Bone marrow aspirate smear.
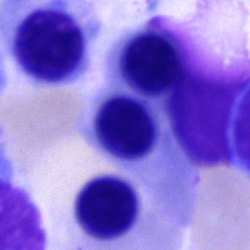
Q: What cell is this?
A: A nucleated red cell.